Bone marrow aspirate smear: 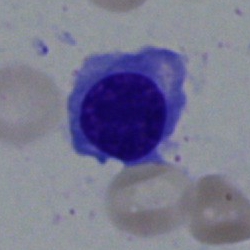
Nucleated red cell.